Bone marrow smear. May-Grünwald-Giemsa stain. Cropped around one cell.
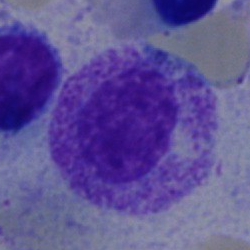Specimen: bone marrow smear.
Cell type: myelocyte.
Lineage: myeloid.